Bone marrow aspirate smear:
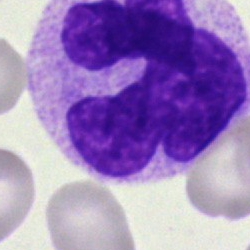
Specimen: bone marrow smear.
Cell: monocyte.